Bone marrow smear. 250×250 px:
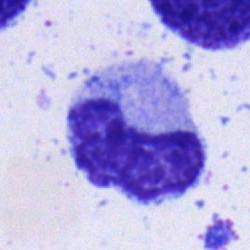

Q: What is shown here?
A: This is a neutrophil (band).